Peripheral blood smear.
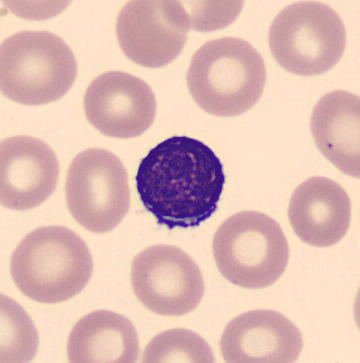Identified as a lymphocyte.